Bone marrow smear
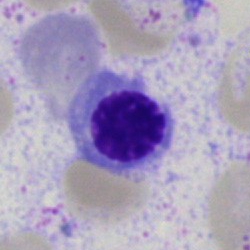
Specimen: bone marrow aspirate smear.
Classification: normoblast.
Lineage: erythroid.